Bone marrow smear:
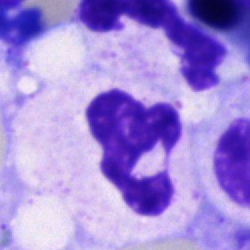 Q: What cell is this?
A: Neutrophil (segmented).